Bone marrow smear.
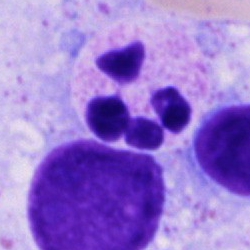
Q: What type of cell is this?
A: This is a segmented neutrophil.